Image size 250×250; bone marrow smear
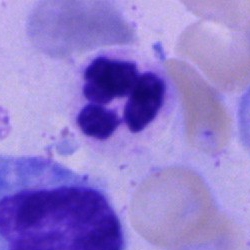The morphological class is neutrophil (segmented).